Brightfield microscopy, 40× oil immersion; bone marrow smear; 250×250
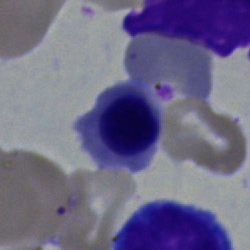

Showing a nucleated red cell.